Bone marrow aspirate smear. Cell of interest centered in the field.
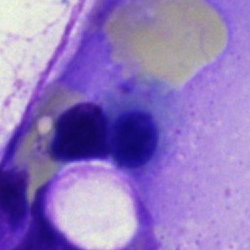Specimen: bone marrow aspirate smear.
Cell type: nucleated red blood cell.